Bone marrow smear
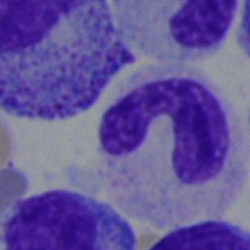

{"cell_type": "stab cell", "lineage": "myeloid"}